Bone marrow smear. Single-cell crop. 250×250 — 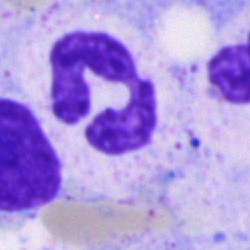

Morphology — polymorphonuclear neutrophil.